Bone marrow aspirate smear; MGG-stained: 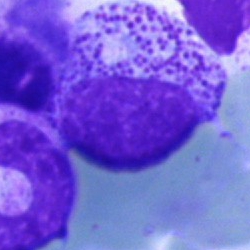Impression → myelocyte.